Bone marrow aspirate smear:
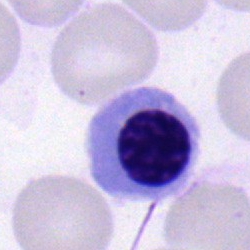

Q: Identify the cell.
A: Nucleated red cell.